250×250 · bone marrow smear — 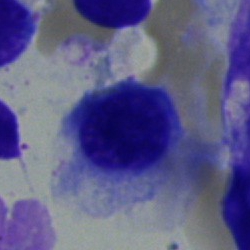

Cell type = erythroblast.